Bone marrow aspirate smear; May-Grünwald-Giemsa/Pappenheim stain: 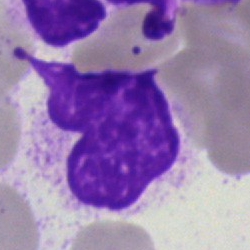
An artifact.